Peripheral blood film.
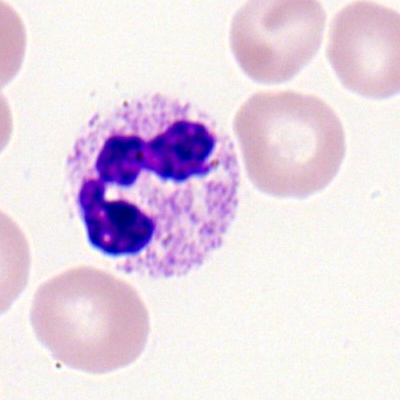
Neutrophil (segmented).